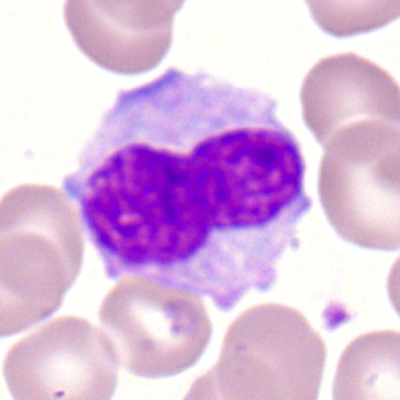 A monocyte.